Bone marrow aspirate smear. Pappenheim-stained: 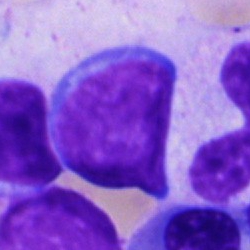 The morphological class is lymphocyte.